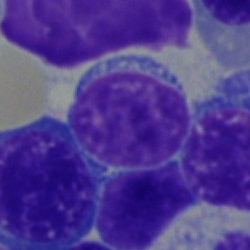Bone marrow smear showing a plasmacyte.